Brightfield, 40× oil-immersion objective · bone marrow smear · May-Grünwald-Giemsa stain: 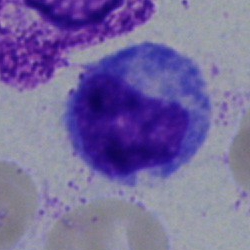

Q: Which cell type is shown here?
A: A myelocyte.